40× objective, oil immersion · bone marrow smear: 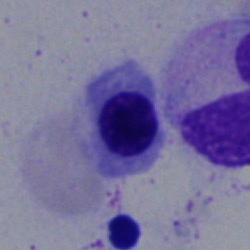Cell: normoblast.